Bone marrow smear: 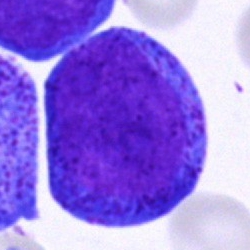 Cell type: progranulocyte.